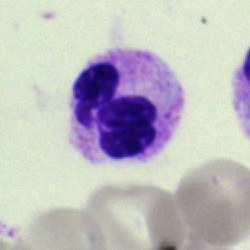 The morphological class is polymorphonuclear neutrophil.